MGG-stained · bone marrow aspirate smear · brightfield microscopy, 40× oil immersion — 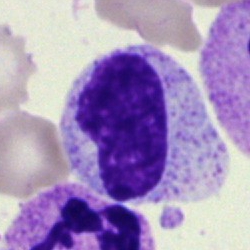

Specimen: bone marrow smear.
Classification: neutrophil (band).
Lineage: myeloid.